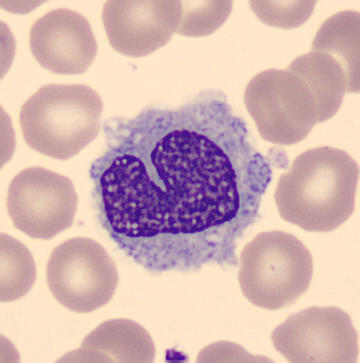

{"cell_type": "monocyte"}